Bone marrow aspirate smear — 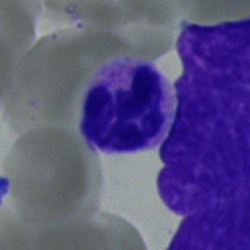
Classification = neutrophil (segmented).